Bone marrow aspirate smear · MGG-stained:
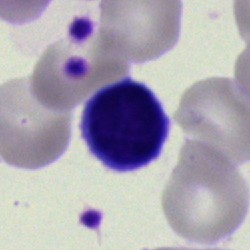Morphology consistent with a lymphocyte.